Bone marrow smear · 40× oil immersion · cropped around one cell: 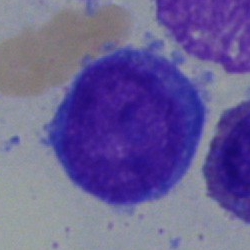
Specimen: bone marrow aspirate smear.
Cell: blast cell.